Bone marrow smear: 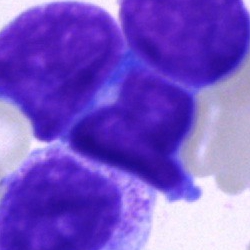
Q: Identify the cell.
A: Blast.